Bone marrow smear. Cropped around one cell.
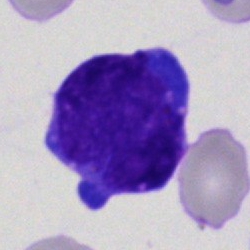 Showing a blast cell.